Bone marrow aspirate smear:
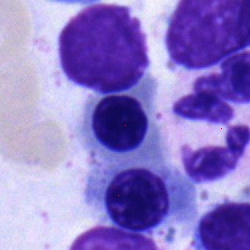
Showing a nucleated red blood cell.